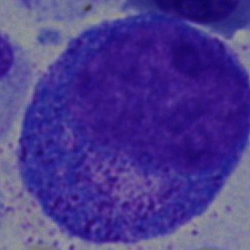A progranulocyte.